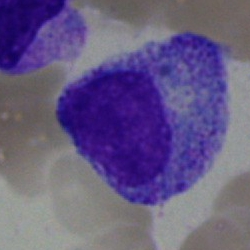 Q: What cell is this?
A: A myelocyte.